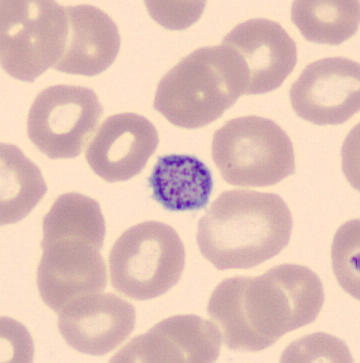Identified as a platelet (thrombocyte).